Bone marrow smear: 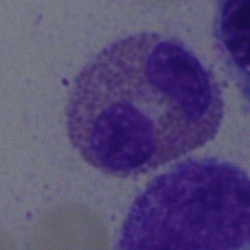Q: Which cell type is shown here?
A: Eosinophilic granulocyte.